Bone marrow smear: 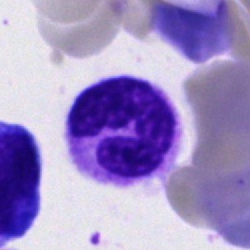
Q: What is shown here?
A: Neutrophil (band).